Bone marrow aspirate smear:
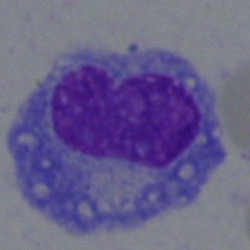
Q: What is the morphological classification of this cell?
A: A plasmacyte.